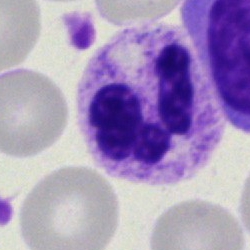 Q: What is the morphological classification of this cell?
A: It is a neutrophil (segmented).